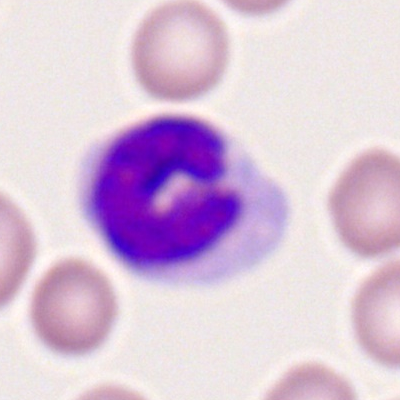
{"cell_type": "monocyte", "lineage": "myeloid"}